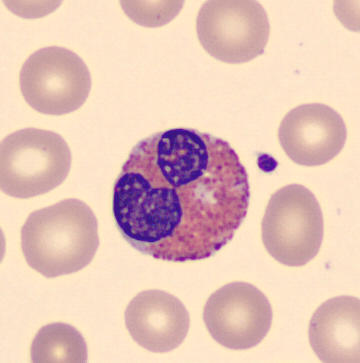 {"cell_type": "eosinophilic granulocyte"}